Bone marrow aspirate smear. 250×250 — 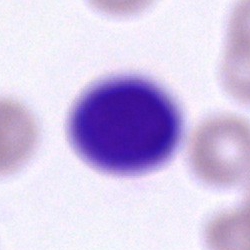

Q: What cell is this?
A: It is an unidentifiable cell.